Cell of interest centered in the field. Peripheral blood smear: 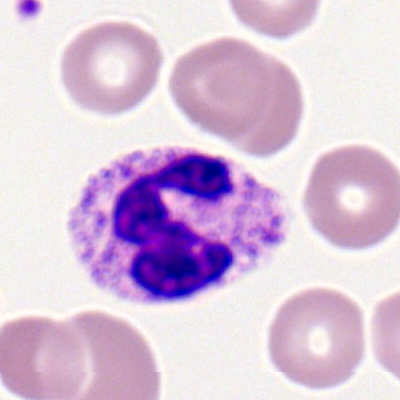 Cell type — neutrophil (segmented).